MGG-stained · bone marrow smear — 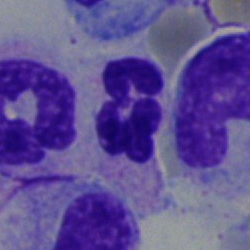 Specimen: bone marrow aspirate smear.
Morphological class: neutrophil (segmented).
Lineage: myeloid.